Bone marrow aspirate smear
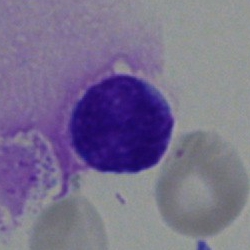

Lymphocyte.